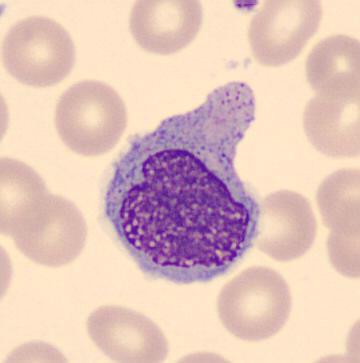

Acquisition: Peripheral blood smear. Monocyte.